40× objective, oil immersion. 250 by 250 pixels. Bone marrow aspirate smear: 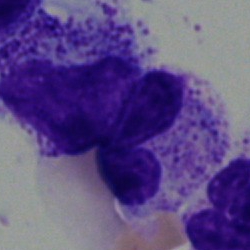

Q: What is the morphological classification of this cell?
A: Band-form neutrophil.